Bone marrow aspirate smear · cell of interest centered in the field · image size 250×250
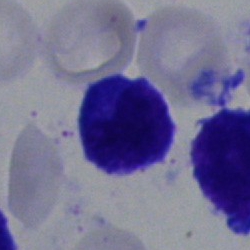
Impression → lymphocyte.